Peripheral blood film; 400×400; Romanowsky-type stain
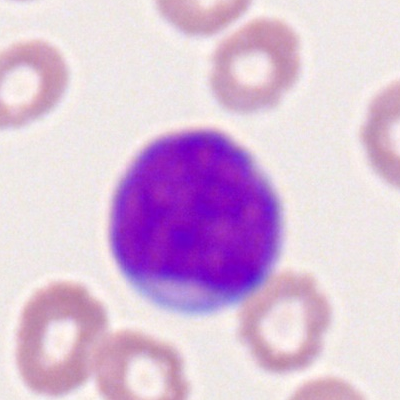
Cell at the center identified as a myeloid blast.